Bone marrow aspirate smear: 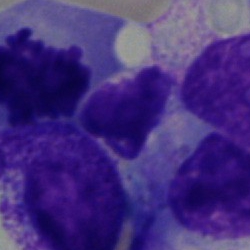
The cell is unidentifiable cell.